Bone marrow aspirate smear — 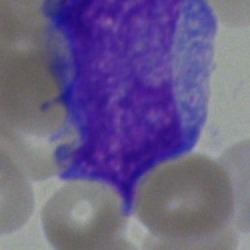

A blast.